Peripheral blood film. Romanowsky stain
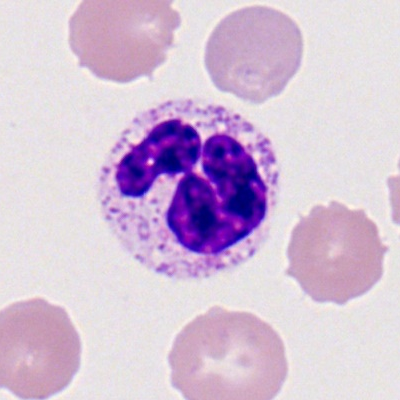
Cell type = polymorphonuclear neutrophil.